Field centered on one cell; bone marrow smear.
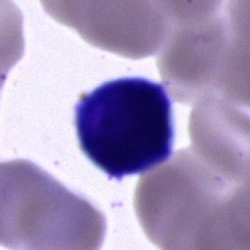 An unidentifiable cell.